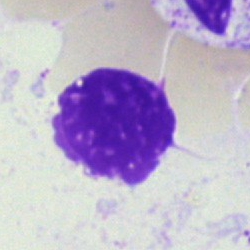 An artefact.